Bone marrow smear; 40× objective, oil immersion.
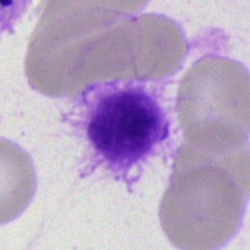
Specimen: bone marrow smear.
Classification: artefact.